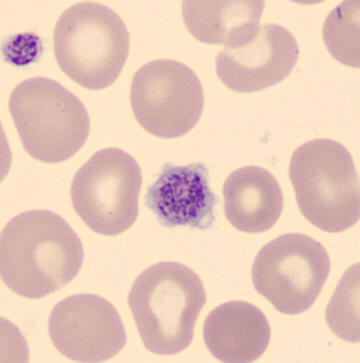Cell type = platelet.
Preparation: MGG-stained · 360 by 363 pixels · peripheral blood film.